250 by 250 pixels. Single-cell crop. Bone marrow aspirate smear — 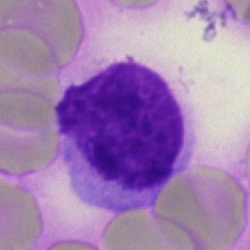Morphology consistent with a lymphocyte.